Bone marrow aspirate smear:
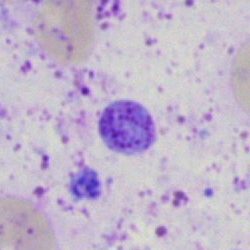
Classification = artifact.